Bone marrow smear: 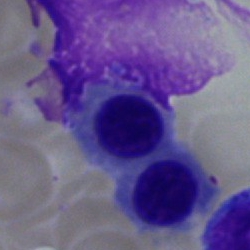

Q: What is shown here?
A: Normoblast.